Bone marrow smear; 40× oil immersion
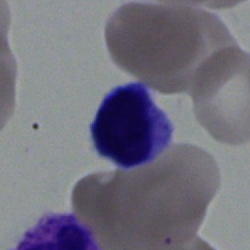

The cell is lymphocyte.